Bone marrow smear · brightfield, 40× oil-immersion objective · single-cell crop.
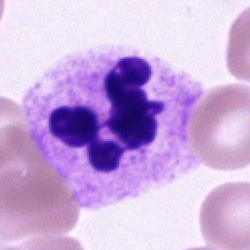 Cell at the center identified as a neutrophil (segmented).